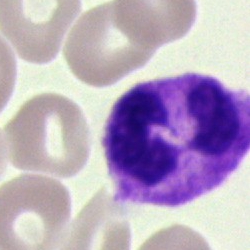 The cell is segmented neutrophil.